Bone marrow aspirate smear — 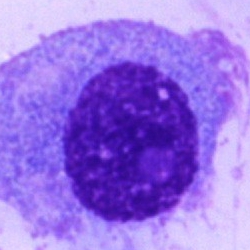

The cell is plasmacyte.